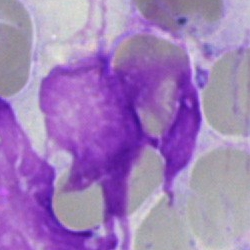
Cell type: artifact.